Bone marrow smear:
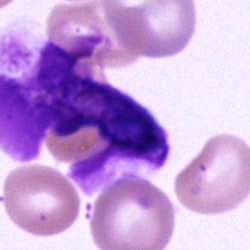

Cell at the center identified as an artifact.